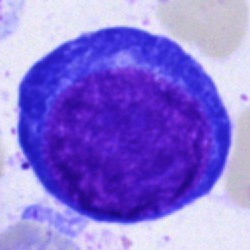

Morphological class — pronormoblast.